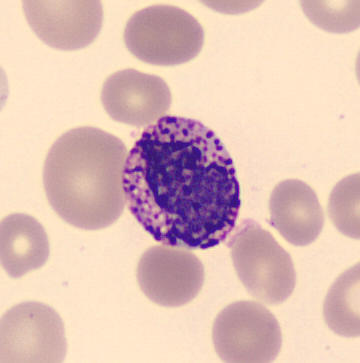 Q: Identify the cell.
A: A basophil.